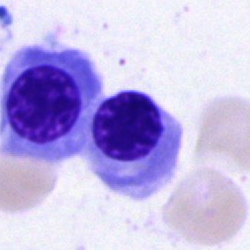The cell shown is a normoblast.